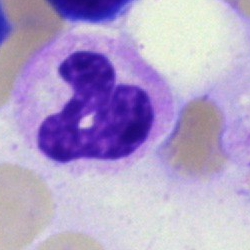

Morphology consistent with a segmented neutrophil.